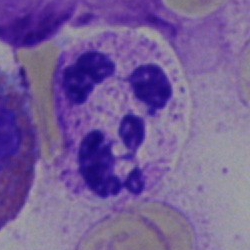 Specimen: bone marrow aspirate smear.
Cell: polymorphonuclear neutrophil.